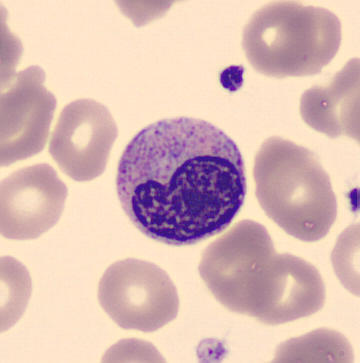

Specimen: peripheral blood film.
Morphological class: metamyelocyte.

CellaVision DM96 digital cell image.